Bone marrow aspirate smear — 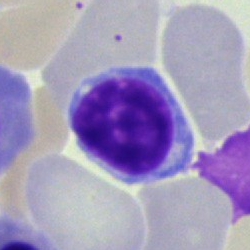 Q: What is the morphological classification of this cell?
A: A lymphocyte.